Bone marrow smear: 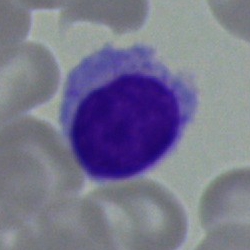 Classification: lymphocyte.